250×250 px; bone marrow smear; Pappenheim-stained — 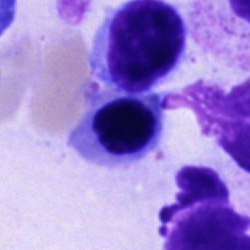 The cell type is unidentifiable cell.